Pappenheim-stained · brightfield, 40× oil-immersion objective · bone marrow aspirate smear: 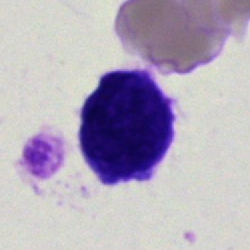 An artefact.